Bone marrow aspirate smear · single-cell crop
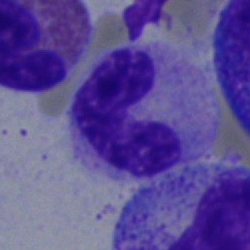

Cell: band-form neutrophil.